Bone marrow aspirate smear — 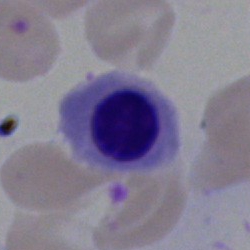
Q: Which cell type is shown here?
A: A normoblast.